Bone marrow aspirate smear; 250 by 250 pixels.
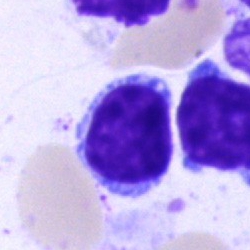 {"cell_type": "lymphocyte"}